Single-cell crop; bone marrow aspirate smear.
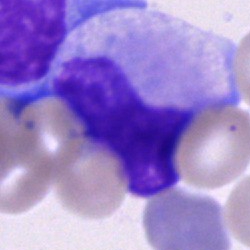Specimen: bone marrow smear.
Classification: unidentifiable cell.